Cell of interest centered in the field · bone marrow smear · 40× oil immersion
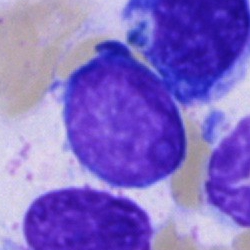Impression → blast.